Bone marrow smear.
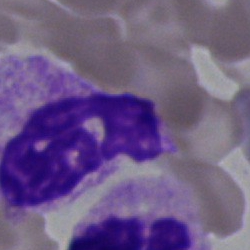

This is a polymorphonuclear neutrophil.